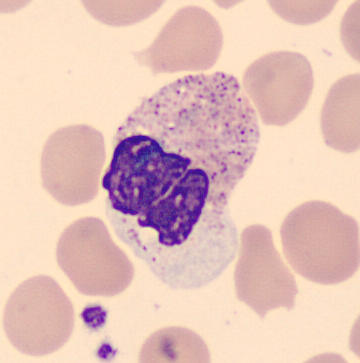 Image: Peripheral blood smear · May-Grünwald-Giemsa-stained. Showing a segmented neutrophil.